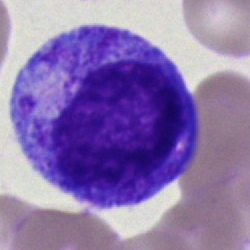
Cell type: progranulocyte.